MGG-stained · bone marrow smear · 40× objective, oil immersion — 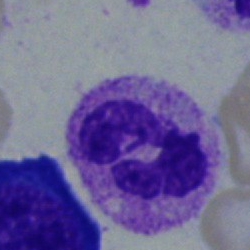
The cell type is polymorphonuclear neutrophil.